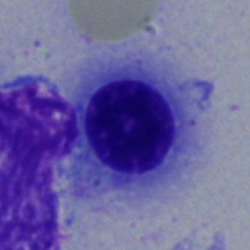 Cell type: nucleated red blood cell.